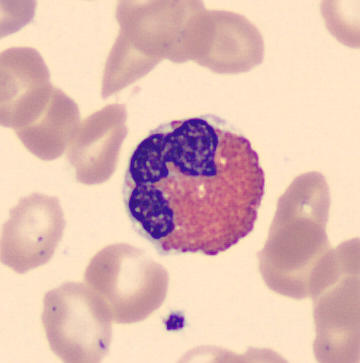Preparation: Peripheral blood film. 360 by 363 pixels. Cell of interest centered in the field. Morphological class = eosinophilic granulocyte.